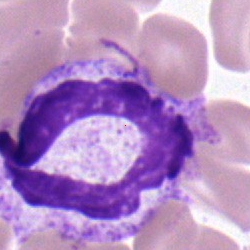
Cell: band-form neutrophil.